Bone marrow aspirate smear:
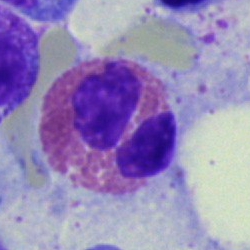The cell type is eosinophilic granulocyte.